Peripheral blood film:
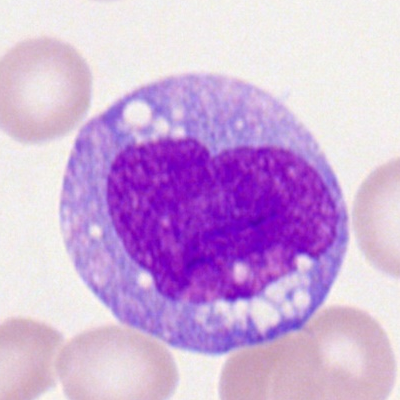 This is a monocyte.